Bone marrow aspirate smear. Pappenheim-stained:
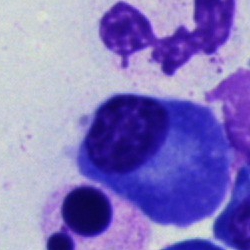Cell = plasmacyte.